Bone marrow smear: 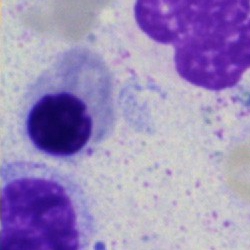
This is a normoblast.